Bone marrow smear · 250×250 px
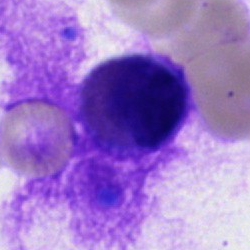Impression — artifact.